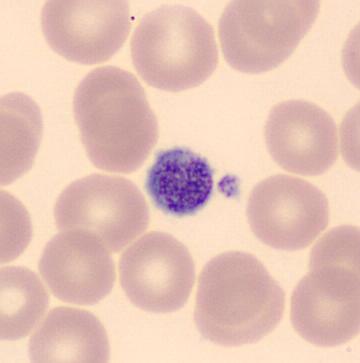The classification is platelet.
Peripheral blood smear.